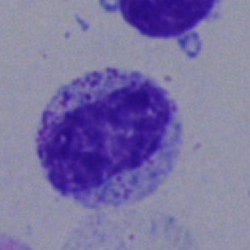 The classification is myelocyte.